May-Grünwald-Giemsa/Pappenheim stain. Bone marrow smear: 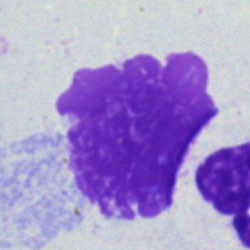 Q: What is shown here?
A: An artifact.